Bone marrow smear — 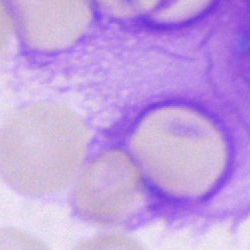 {"cell_type": "artefact"}